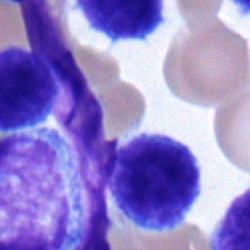Morphology consistent with a lymphocyte.